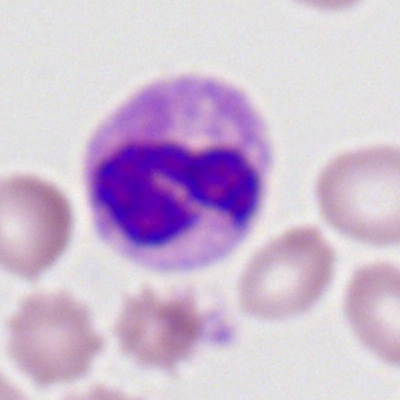
Impression → neutrophil (segmented).